May-Grünwald-Giemsa/Pappenheim stain; brightfield microscopy, 40× oil immersion; bone marrow smear — 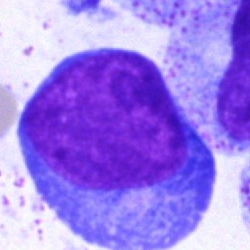 Specimen: bone marrow smear.
Cell type: blast.